Bone marrow aspirate smear: 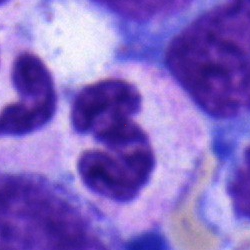
Cell — neutrophil (segmented).